Bone marrow aspirate smear: 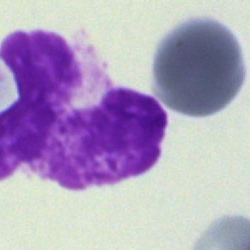

Morphology consistent with an artifact.